Bone marrow smear; 250×250; 40× objective, oil immersion.
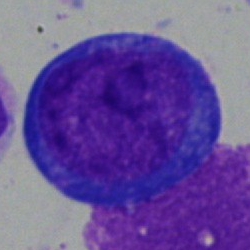
Cell type = blast cell.